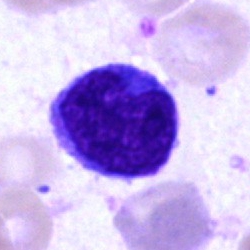 Cell type — blast.